Bone marrow aspirate smear
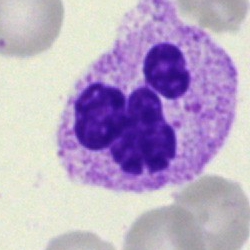

A segmented neutrophil.